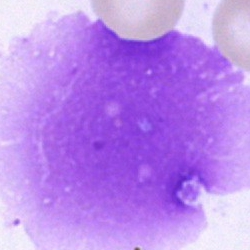 The classification is artefact.